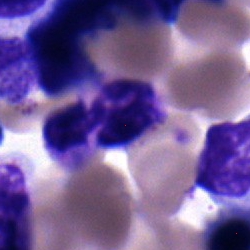Impression → neutrophil (segmented).